Peripheral blood film · Romanowsky-type stain: 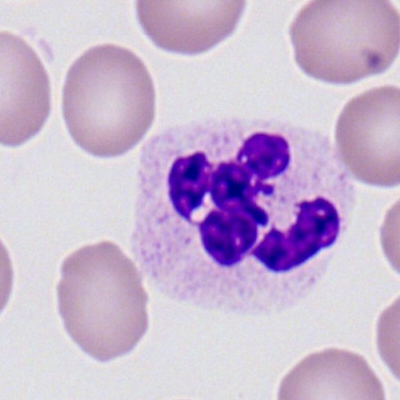
The cell shown is a segmented neutrophil.